Bone marrow aspirate smear.
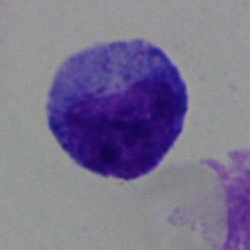
Specimen: bone marrow aspirate smear.
Cell type: promyelocyte.